Bone marrow smear — 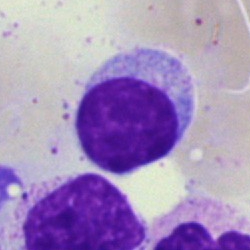Lymphocyte.